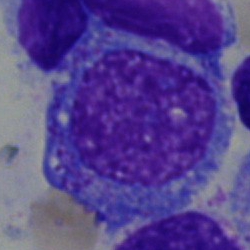A progranulocyte.